Bone marrow aspirate smear; 250 by 250 pixels
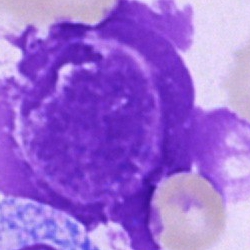Showing an artefact.